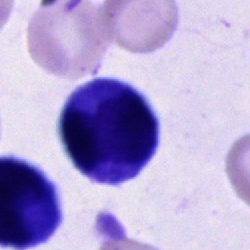Morphological class — unidentifiable cell.